Brightfield microscopy, 40× oil immersion; MGG-stained; bone marrow aspirate smear
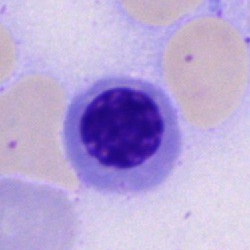
Impression → normoblast.